Single-cell crop. Peripheral blood smear.
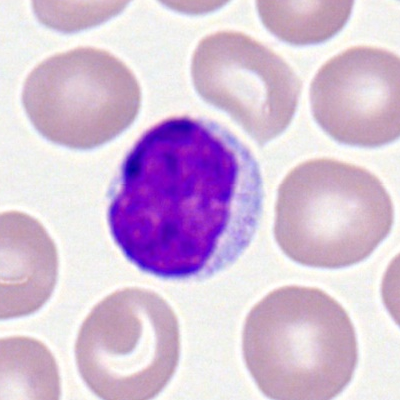 Morphology → typical lymphocyte.